Bone marrow aspirate smear · 250 by 250 pixels · May-Grünwald-Giemsa stain:
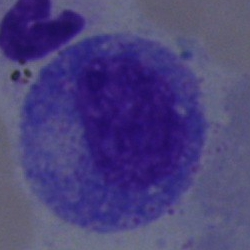
Specimen: bone marrow aspirate smear.
Cell: progranulocyte.
Lineage: myeloid.